Bone marrow aspirate smear; May-Grünwald-Giemsa stain — 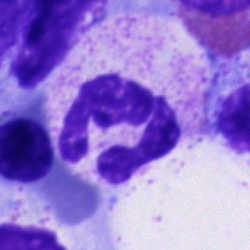Classification = segmented neutrophil.